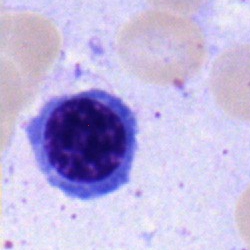

An erythroblast.